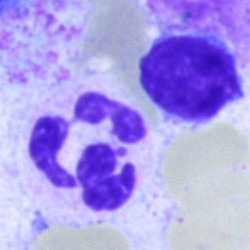This is a polymorphonuclear neutrophil.